250×250 px; bone marrow aspirate smear — 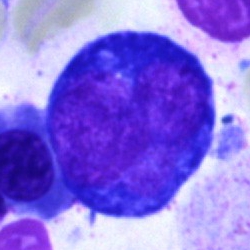
Cell at the center identified as a proerythroblast.